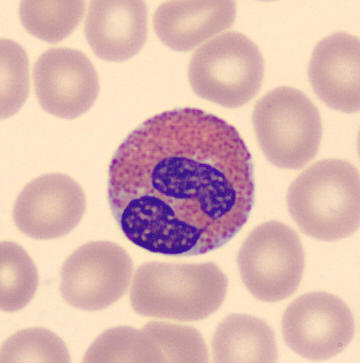

Specimen: peripheral blood smear.
Morphological class: eosinophilic granulocyte.
Lineage: myeloid.